MGG-stained · bone marrow smear.
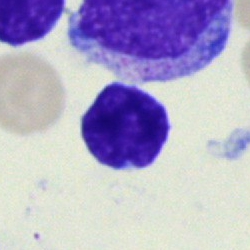Specimen: bone marrow aspirate smear.
Classification: lymphocyte.